Bone marrow smear:
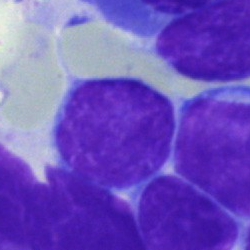The morphological class is lymphocyte.